Peripheral blood film
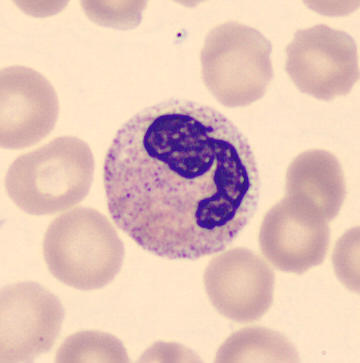

The cell shown is a polymorphonuclear neutrophil.